Bone marrow aspirate smear · MGG-stained — 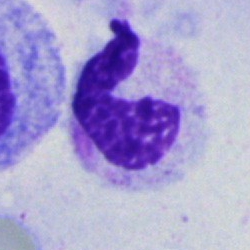
Impression → neutrophil (segmented).